400×400 px; peripheral blood smear:
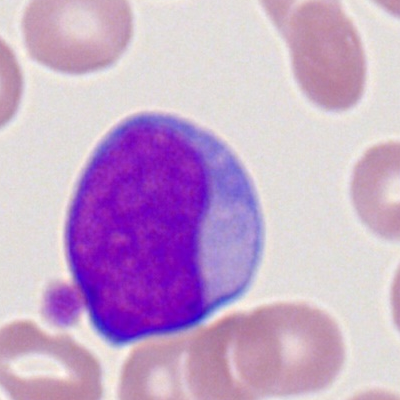
The cell is myeloid blast.